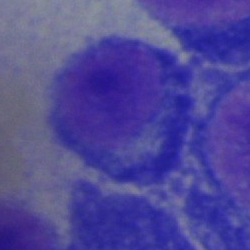 Impression → plasma cell.